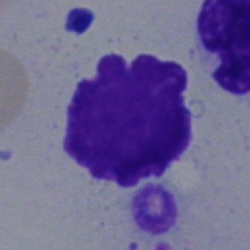Bone marrow smear showing an artifact.